Bone marrow aspirate smear:
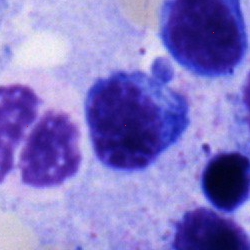Morphological class — lymphocyte.